MGG-stained · bone marrow aspirate smear.
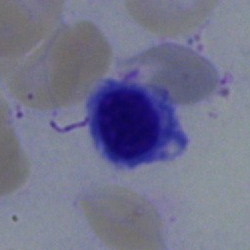 Q: What type of cell is this?
A: A normoblast.